Peripheral blood smear. Cell of interest centered in the field — 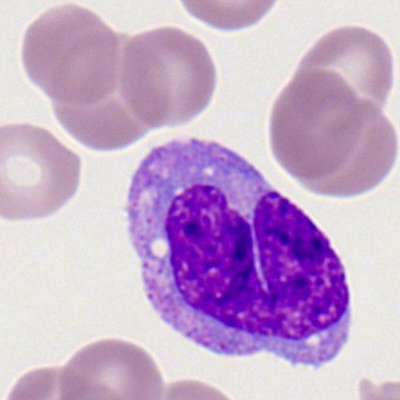

Cell type: monocyte.